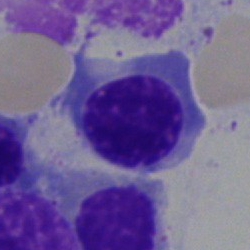
Normoblast.